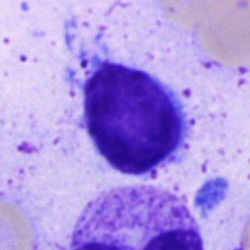

Bone marrow aspirate smear, cell at the center — lymphocyte.